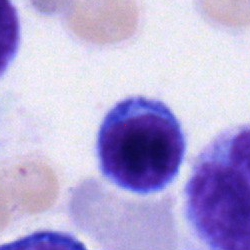

Specimen: bone marrow aspirate smear.
Cell: lymphocyte.